Bone marrow smear
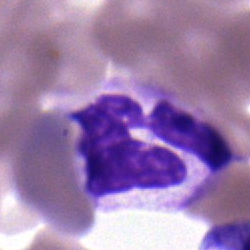

Morphology → segmented neutrophil.